Bone marrow aspirate smear
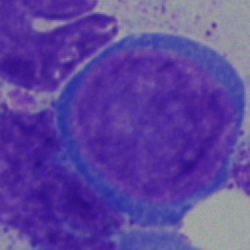

Specimen: bone marrow smear.
Cell: blast cell.